Bone marrow smear; brightfield, 40× oil-immersion objective — 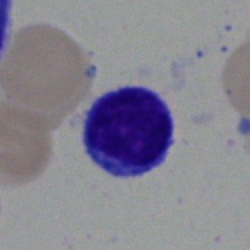The classification is lymphocyte.